Bone marrow smear · single-cell crop: 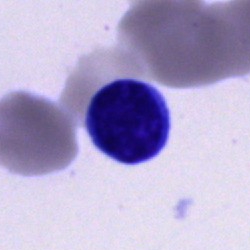

{"cell_type": "lymphocyte"}